Bone marrow smear:
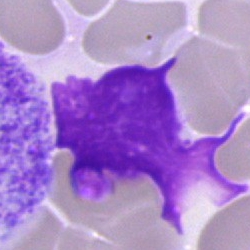This is an artefact.